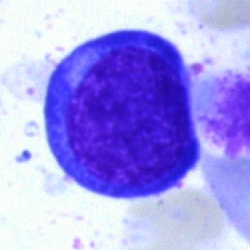

Specimen: bone marrow smear.
Cell type: nucleated red cell.